Bone marrow smear.
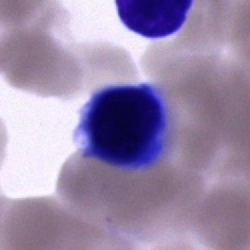 Q: What is shown here?
A: It is an unidentifiable cell.